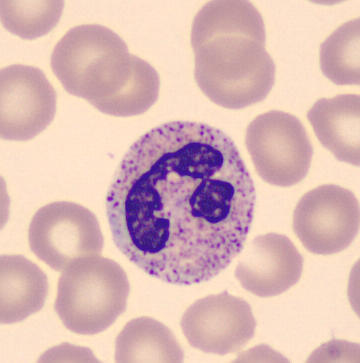
Morphological class = polymorphonuclear neutrophil. Preparation: Peripheral blood smear; MGG-stained; 360×363.